Peripheral blood film
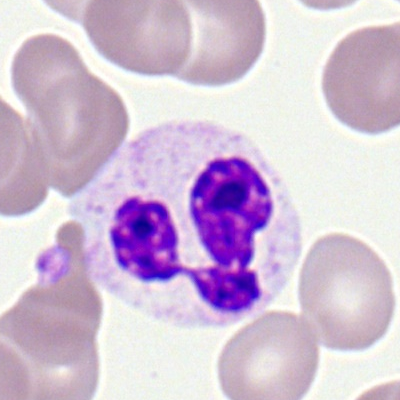

Classification: polymorphonuclear neutrophil.